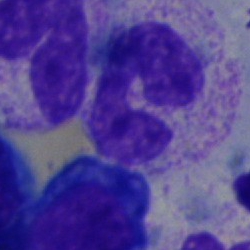Classification — band neutrophil.